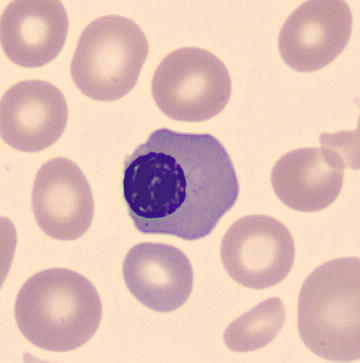 Classification: normoblast.